Bone marrow smear.
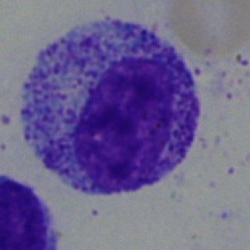

{"cell_type": "myelocyte"}